Bone marrow smear
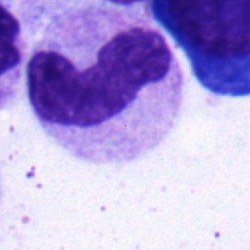This is a band neutrophil.